250×250 · May-Grünwald-Giemsa stain · bone marrow smear — 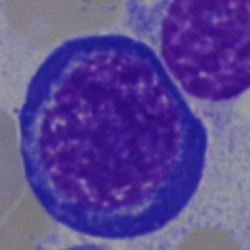

A nucleated red blood cell.